Bone marrow smear — 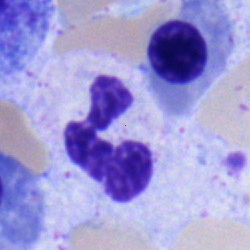

Morphological class — segmented neutrophil.